Pappenheim-stained · bone marrow aspirate smear · brightfield, 40× oil-immersion objective:
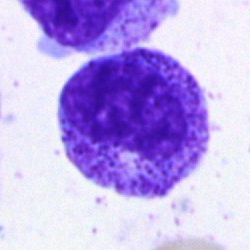Impression — myelocyte.